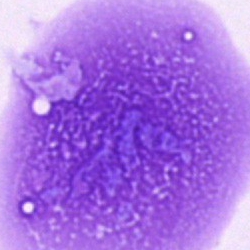
Cell type: lymphocyte.